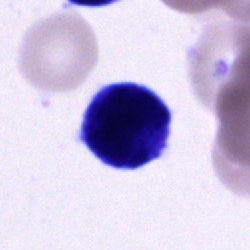
An unidentifiable cell on a bone marrow smear.